Peripheral blood smear · 100× oil immersion, 14.14 px/µm · 400×400 px
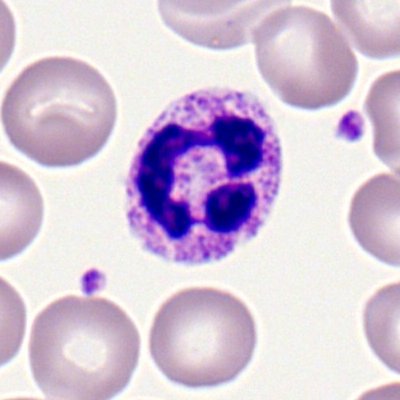 {"cell_type": "segmented neutrophil", "lineage": "myeloid"}